Bone marrow smear
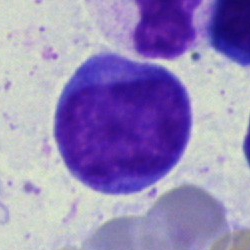 Impression → blast.